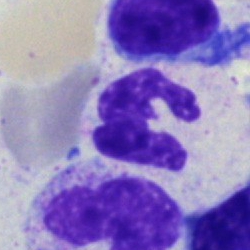The morphological class is neutrophil (segmented).